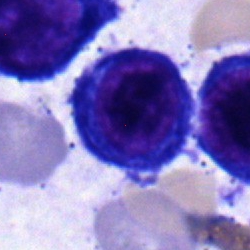Specimen: bone marrow smear.
Cell type: erythroblast.
Lineage: erythroid.